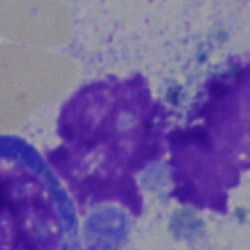{"cell_type": "artefact"}